Bone marrow smear: 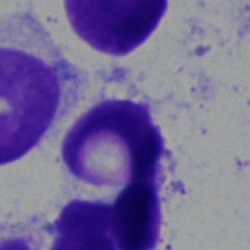Cell type = artefact.